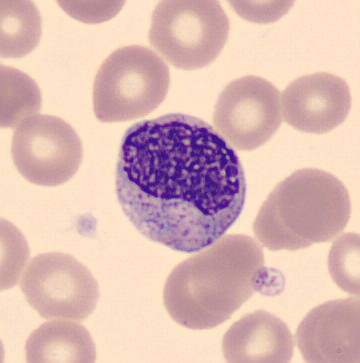
Peripheral blood smear. CellaVision DM96 digital cell image.
Cell — metamyelocyte.